Brightfield, 40× oil-immersion objective · 250×250 · bone marrow aspirate smear: 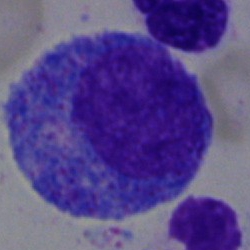
{"cell_type": "progranulocyte"}